Bone marrow aspirate smear:
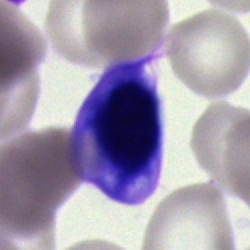

Showing a nucleated red cell.